Bone marrow aspirate smear: 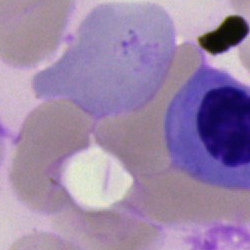Morphology — artifact.